Bone marrow smear: 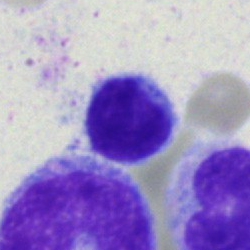
Q: What is shown here?
A: It is a lymphocyte.